Bone marrow aspirate smear — 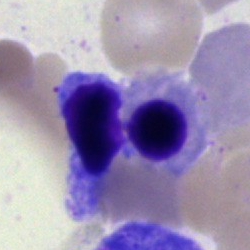
An erythroblast.